Bone marrow aspirate smear. May-Grünwald-Giemsa/Pappenheim stain
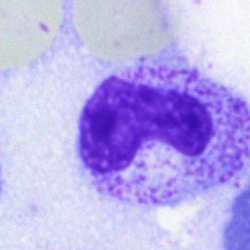Cell = neutrophil (band).